Bone marrow aspirate smear. Brightfield microscopy, 40× oil immersion — 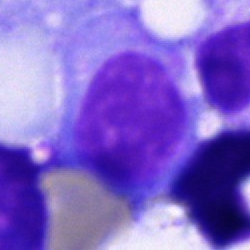Specimen: bone marrow aspirate smear.
Morphological class: blast.